Bone marrow aspirate smear — 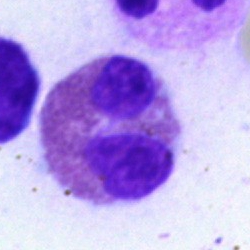Showing an eosinophilic granulocyte.